Peripheral blood smear — 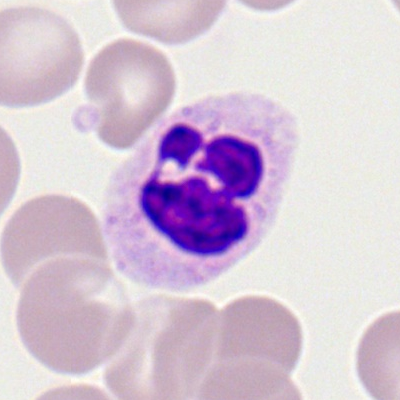 Morphology consistent with a polymorphonuclear neutrophil.